Image size 250×250; bone marrow smear:
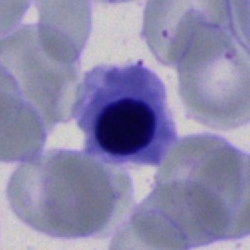

Morphological class — erythroblast.